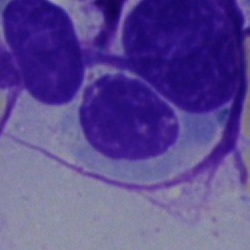
Cell type = nucleated red blood cell.